Bone marrow aspirate smear · 40× oil immersion — 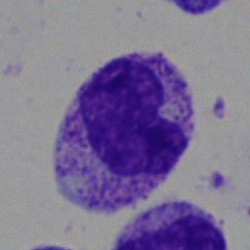

Showing a metamyelocyte.